Bone marrow aspirate smear: 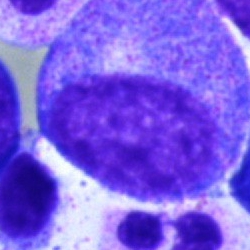
{"cell_type": "progranulocyte", "lineage": "myeloid"}